Bone marrow smear — 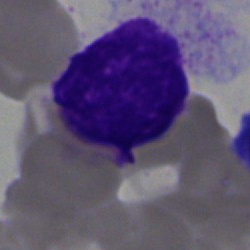 Cell at the center identified as an artifact.